Image size 250×250 · bone marrow aspirate smear.
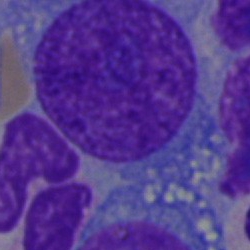

Q: Identify the cell.
A: This is a blast cell.